May-Grünwald-Giemsa stain · bone marrow smear: 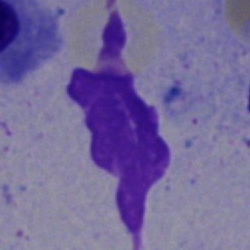
Showing an artefact.